Bone marrow aspirate smear. 250×250 — 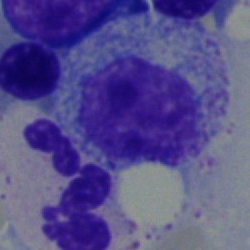Myelocyte.